MGG-stained; single-cell crop; bone marrow aspirate smear:
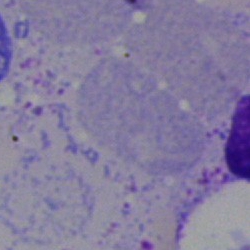

Morphology → artifact.